Bone marrow aspirate smear · brightfield, 40× oil-immersion objective: 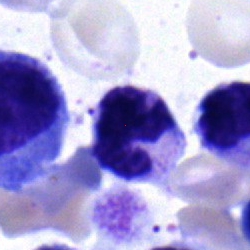
Q: What type of cell is this?
A: Segmented neutrophil.